Bone marrow aspirate smear: 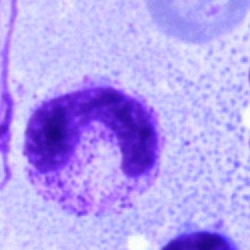Morphology consistent with a band-form neutrophil.